Bone marrow aspirate smear: 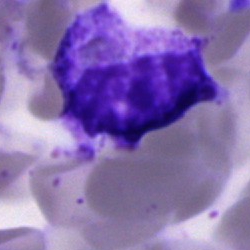

Specimen: bone marrow smear.
Classification: unidentifiable cell.